Bone marrow smear
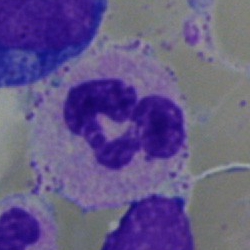

The morphological class is segmented neutrophil.